40× oil immersion · bone marrow aspirate smear — 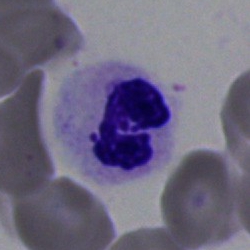

Morphology → polymorphonuclear neutrophil.